Bone marrow smear: 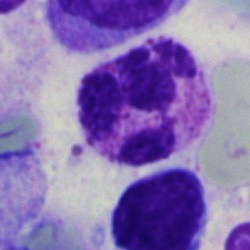

The classification is neutrophil (segmented).